Bone marrow aspirate smear. Brightfield microscopy, 40× oil immersion. Pappenheim-stained: 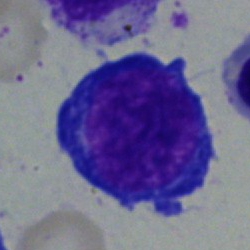Showing a proerythroblast.